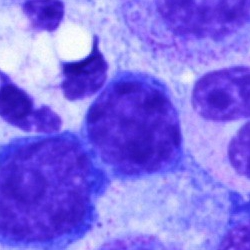
Single-cell crop from a bone marrow smear: lymphocyte.